Bone marrow smear: 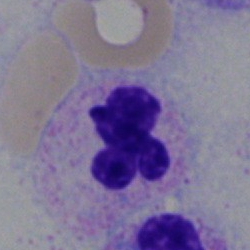

Specimen: bone marrow smear.
Cell type: neutrophil (segmented).